Bone marrow smear:
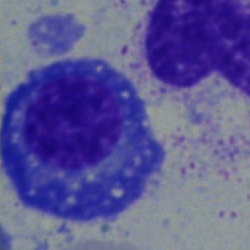Cell = plasma cell.